Bone marrow aspirate smear. Cropped around one cell.
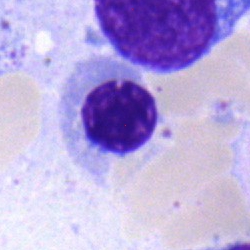This is an erythroblast.